Bone marrow smear
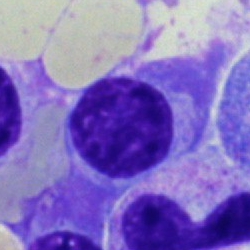
The cell is plasmacyte.